Bone marrow aspirate smear.
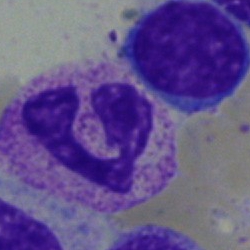

This is a polymorphonuclear neutrophil.